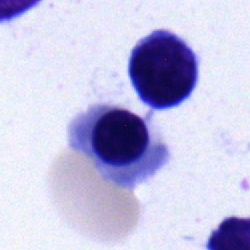

Bone marrow smear showing a nucleated red cell.